Bone marrow smear.
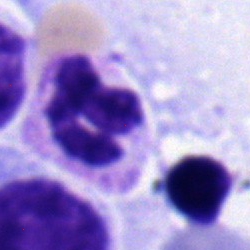

Neutrophil (segmented).